Bone marrow aspirate smear · field centered on one cell
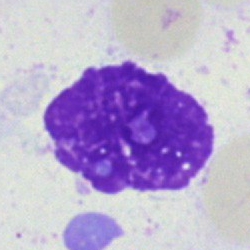

An artifact.